Pappenheim-stained · 40× oil immersion · bone marrow aspirate smear
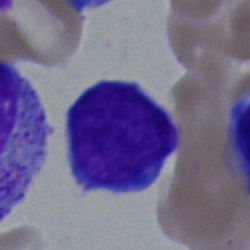

Impression — lymphocyte.